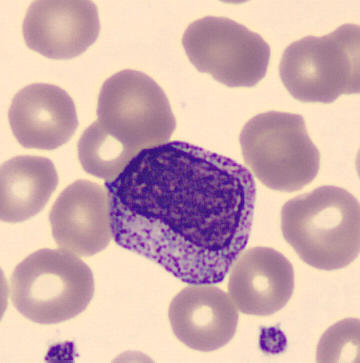Impression → myelocyte.

Peripheral blood smear.